Pappenheim-stained · bone marrow aspirate smear.
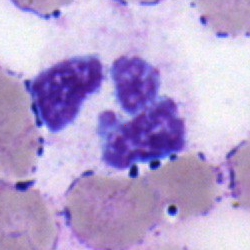
Cell at the center identified as a neutrophil (segmented).